Bone marrow smear
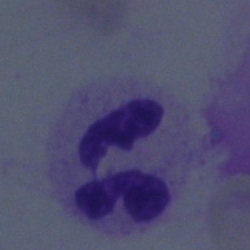

A polymorphonuclear neutrophil.